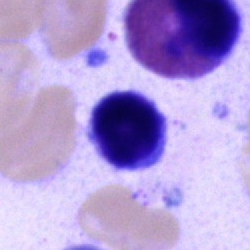
Morphology → lymphocyte.